Bone marrow aspirate smear:
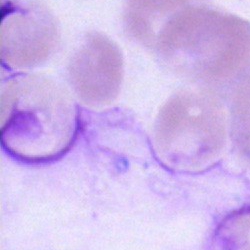 Morphology → artefact.